Bone marrow smear. Cropped around one cell: 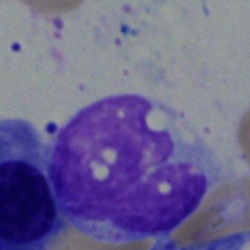Morphological class — blast cell.